Bone marrow aspirate smear: 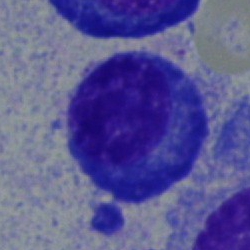Q: What is the morphological classification of this cell?
A: This is a plasma cell.